Peripheral blood film · brightfield, 100× oil-immersion objective · 400×400.
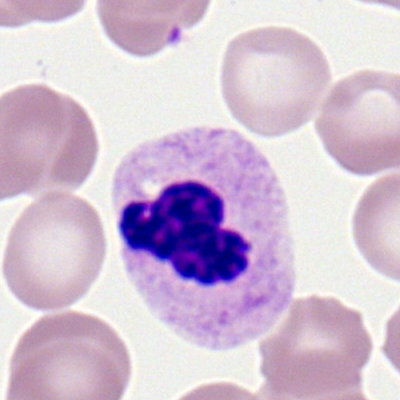

Morphology consistent with a neutrophil (segmented).